May-Grünwald-Giemsa stain; bone marrow smear — 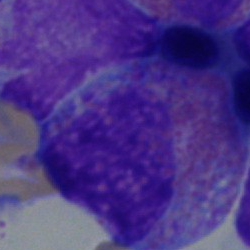This is an eosinophilic granulocyte.